Bone marrow aspirate smear.
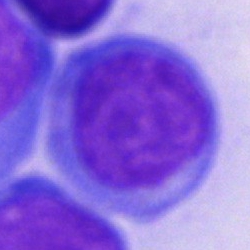 Showing a blast cell.